Bone marrow aspirate smear: 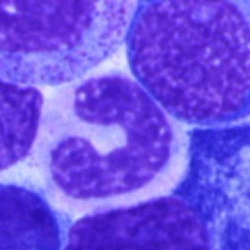Showing a band-form neutrophil.